40× oil immersion · bone marrow aspirate smear
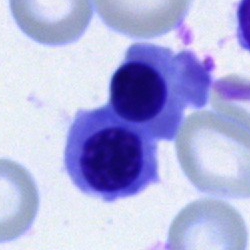Specimen: bone marrow aspirate smear.
Morphological class: nucleated red cell.
Lineage: erythroid.